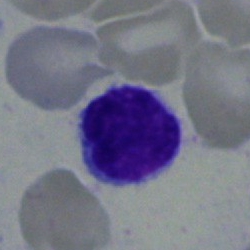
Classification — lymphocyte.